Romanowsky stain · peripheral blood film — 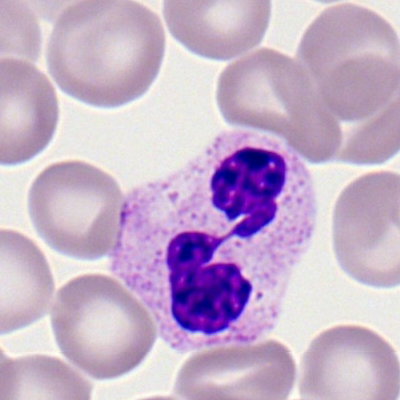

The cell is neutrophil (segmented).